Peripheral blood film; field centered on one cell: 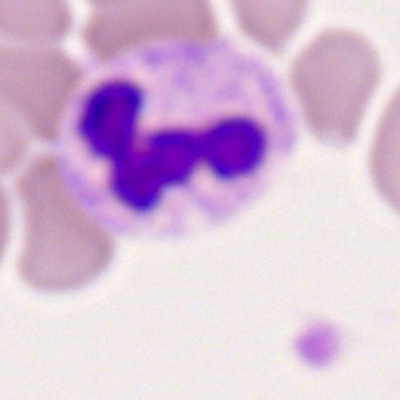Q: What is the morphological classification of this cell?
A: Neutrophil (segmented).